Cropped around one cell; bone marrow smear.
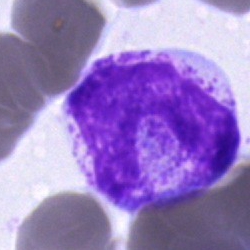

Cell type — band-form neutrophil.